Bone marrow smear; cell of interest centered in the field; MGG-stained — 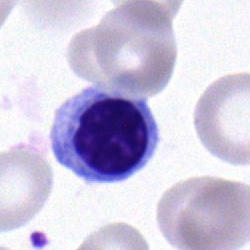 Morphology consistent with an erythroblast.